Bone marrow smear:
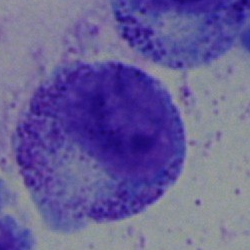

Classification: myelocyte.